Bone marrow smear — 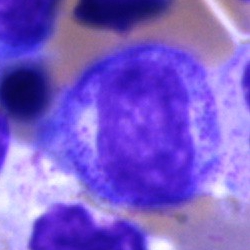

Morphology → promyelocyte.